Bone marrow aspirate smear.
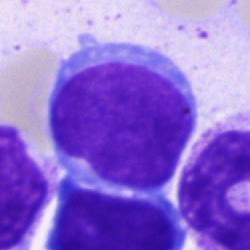

Specimen: bone marrow aspirate smear.
Morphological class: blast.